Bone marrow smear
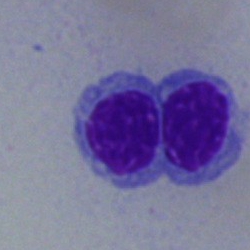Cell type = erythroblast.